Bone marrow smear; 250×250; cropped around one cell — 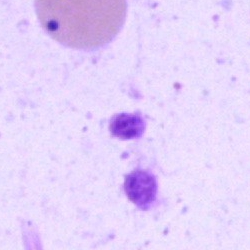
Cell = artifact.